Bone marrow smear
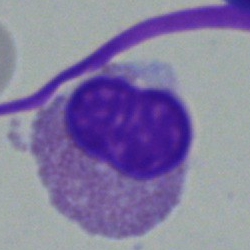
Cell at the center identified as an eosinophil.